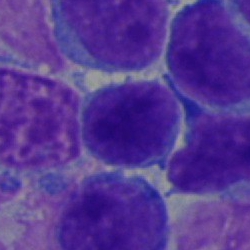

Lymphocyte.